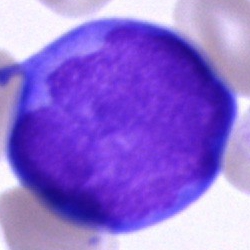Q: Which cell type is shown here?
A: Blast.